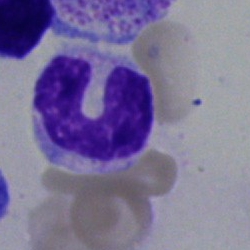
Bone marrow smear showing a neutrophil (band).